Bone marrow aspirate smear · brightfield, 40× oil-immersion objective
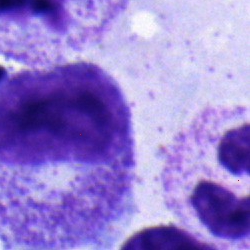
{"cell_type": "band neutrophil", "lineage": "myeloid"}